Peripheral blood film
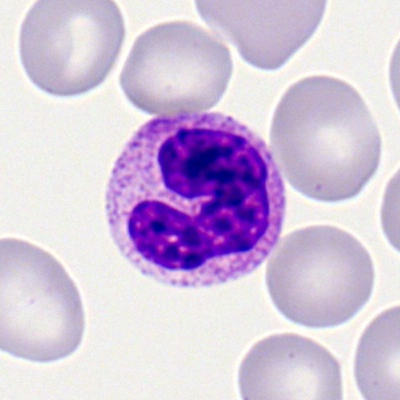
Q: What is the morphological classification of this cell?
A: It is a polymorphonuclear neutrophil.